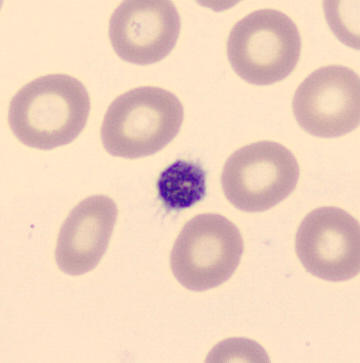 A platelet on a peripheral blood smear.